Bone marrow aspirate smear
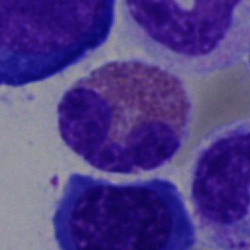 Eosinophilic granulocyte.